250×250; bone marrow smear — 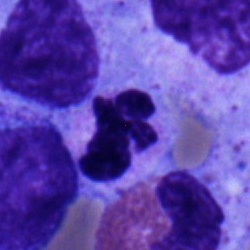

Specimen: bone marrow aspirate smear.
Cell: polymorphonuclear neutrophil.
Lineage: myeloid.